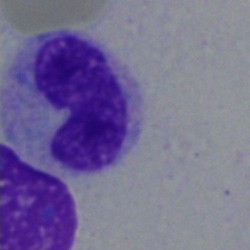 Specimen: bone marrow smear.
Cell: stab cell.